Single-cell crop · bone marrow smear.
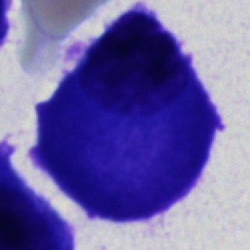Specimen: bone marrow aspirate smear.
Cell type: plasma cell.
Lineage: lymphoid.